Bone marrow aspirate smear. Cell of interest centered in the field
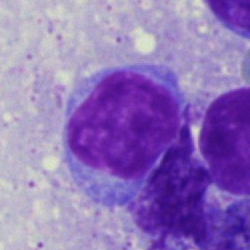 The cell shown is a lymphocyte.